Peripheral blood film. M8 digital microscope (Precipoint), 100× oil immersion:
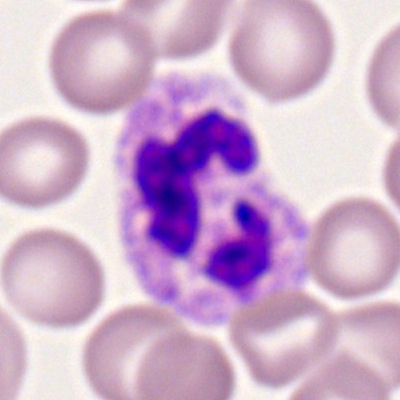
Cell at the center identified as a neutrophil (segmented).